Cropped around one cell · bone marrow smear · brightfield, 40× oil-immersion objective:
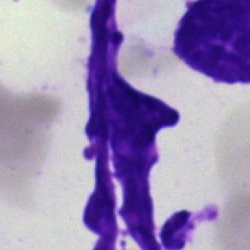 The cell shown is an artifact.